250×250 px · bone marrow smear · May-Grünwald-Giemsa/Pappenheim stain — 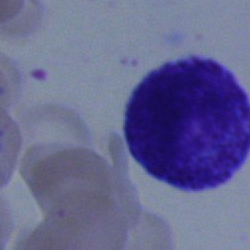 Q: What is the morphological classification of this cell?
A: It is a metamyelocyte.